Bone marrow aspirate smear:
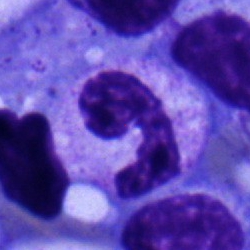 Impression → neutrophil (band).